Single-cell crop; bone marrow aspirate smear: 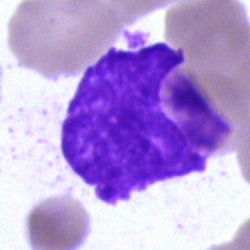Impression → artefact.